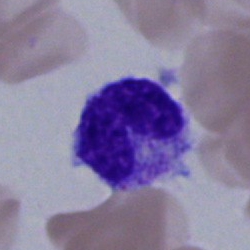
Bone marrow aspirate smear, cell at the center — stab cell.